Bone marrow aspirate smear · single-cell crop:
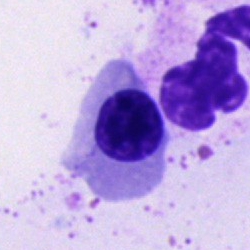 Cell type — nucleated red cell.